Bone marrow aspirate smear:
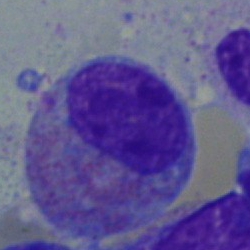Showing an eosinophil.